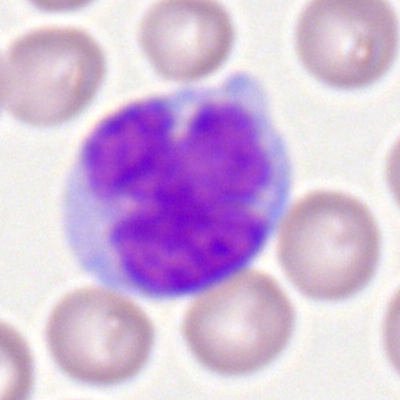
{"cell_type": "monocyte"}